Bone marrow aspirate smear — 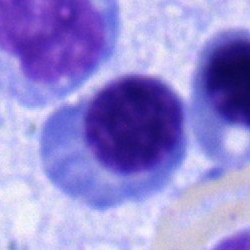Impression → nucleated red blood cell.